Bone marrow smear. Field centered on one cell. Image size 250×250: 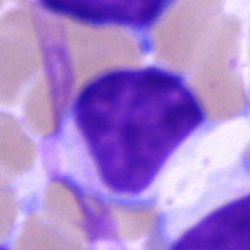Cell at the center identified as a lymphocyte.